Bone marrow aspirate smear — 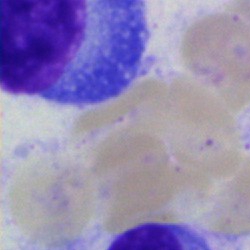 Cell: plasma cell.